Bone marrow aspirate smear; 250×250
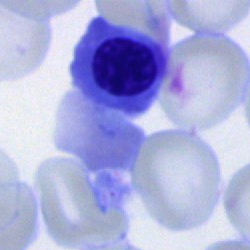
This is a nucleated red blood cell.